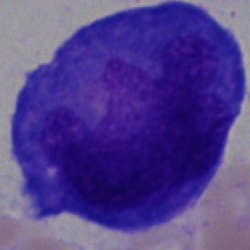
{"cell_type": "blast cell"}